Image size 250×250. Single-cell crop. Bone marrow smear.
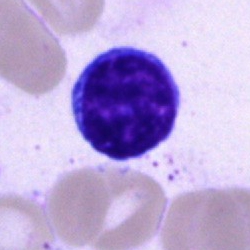

Cell — lymphocyte.